Bone marrow smear.
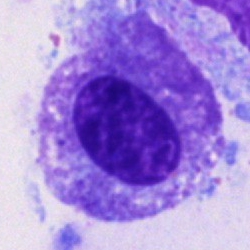{"cell_type": "cell not matching the other categories"}